Bone marrow smear
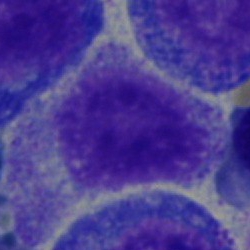Cell: myelocyte.